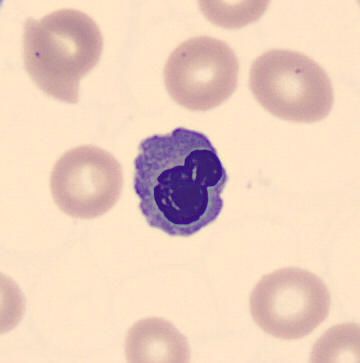Nucleated red blood cell.